Bone marrow aspirate smear · single-cell crop.
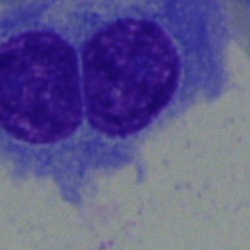

Classification: plasma cell.